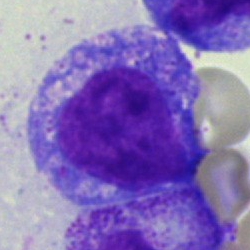

Q: What cell is this?
A: It is a progranulocyte.